Peripheral blood smear:
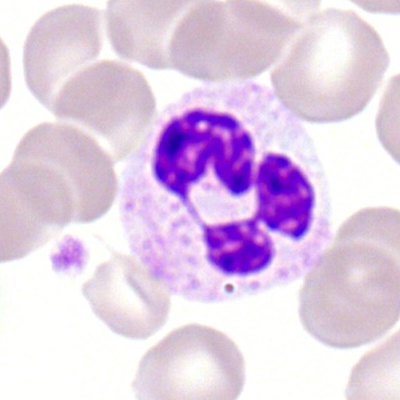 Specimen: peripheral blood film.
Cell: polymorphonuclear neutrophil.
Lineage: myeloid.